Bone marrow aspirate smear · single-cell crop · 40× objective, oil immersion — 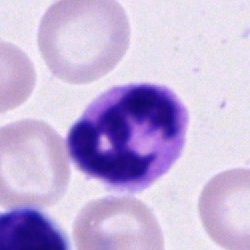
Specimen: bone marrow smear.
Morphological class: polymorphonuclear neutrophil.
Lineage: myeloid.